Bone marrow smear.
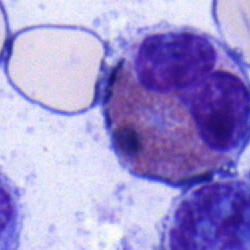Q: What cell is this?
A: It is an eosinophilic granulocyte.